Bone marrow aspirate smear. Pappenheim-stained:
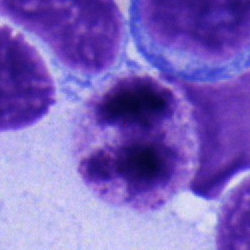 Morphology consistent with a segmented neutrophil.